Bone marrow aspirate smear; 250 by 250 pixels; cell of interest centered in the field.
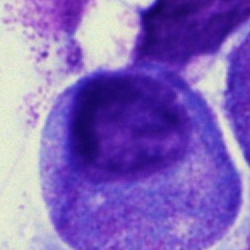
Specimen: bone marrow aspirate smear.
Cell type: progranulocyte.